Cell of interest centered in the field · bone marrow smear.
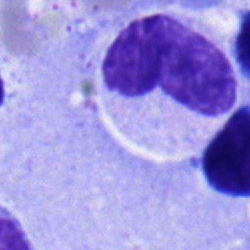 Blast cell.